Bone marrow aspirate smear — 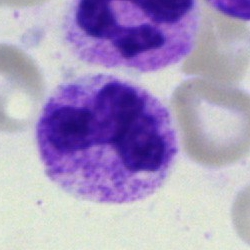

Q: What type of cell is this?
A: This is a polymorphonuclear neutrophil.